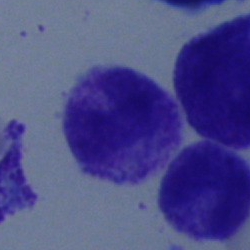Single-cell crop from a bone marrow smear: stab cell.